Bone marrow aspirate smear
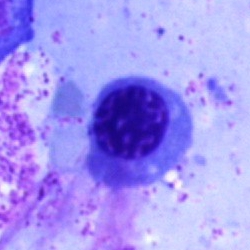
Classification: erythroblast.